Bone marrow smear.
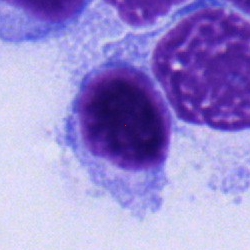
This is a lymphocyte.